Bone marrow smear. Cell of interest centered in the field.
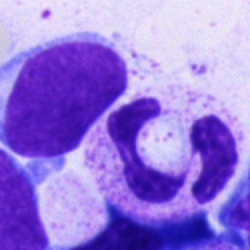The cell shown is a polymorphonuclear neutrophil.